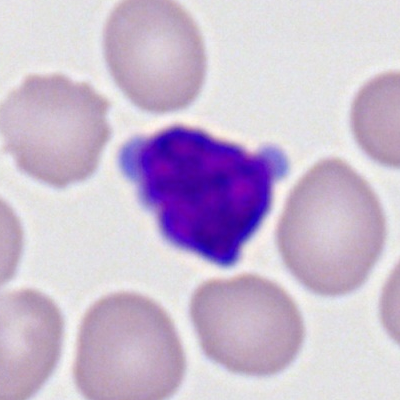
Single-cell crop from a peripheral blood smear: lymphocyte.